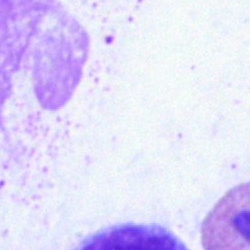{"cell_type": "artifact"}